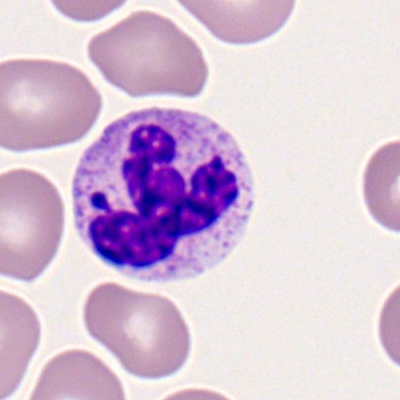Morphological class — neutrophil (segmented).